Bone marrow smear:
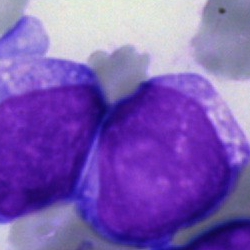Impression → blast.